Bone marrow smear. Image size 250×250: 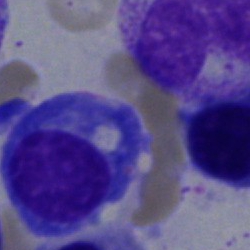Cell type — plasma cell.